Bone marrow smear · field centered on one cell · image size 250×250:
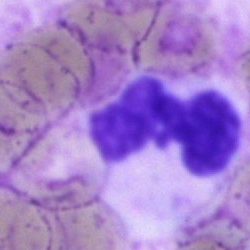Showing a polymorphonuclear neutrophil.